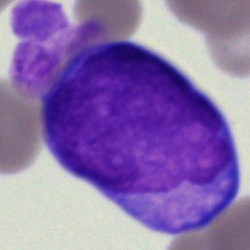 Q: What is the morphological classification of this cell?
A: Blast cell.